Peripheral blood film:
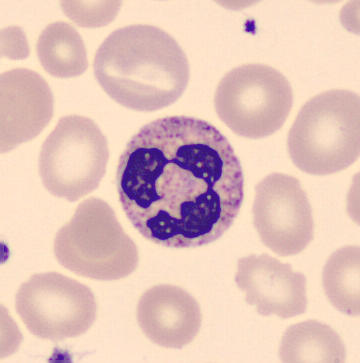Identified as a polymorphonuclear neutrophil.